Bone marrow aspirate smear
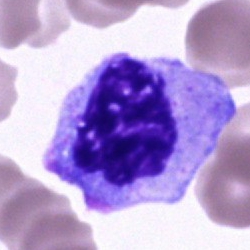Morphology → unidentifiable cell.